Bone marrow smear.
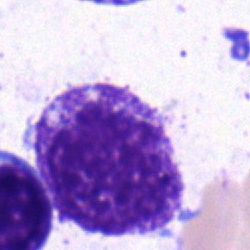 Specimen: bone marrow smear.
Morphological class: myelocyte.
Lineage: myeloid.